Bone marrow aspirate smear — 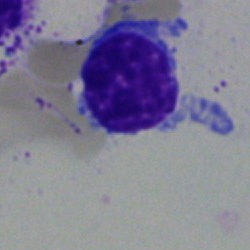 {"cell_type": "lymphocyte", "lineage": "lymphoid"}